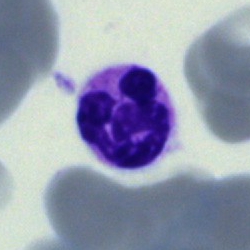

Classification: segmented neutrophil.